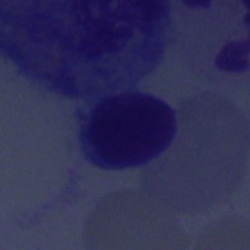
Impression — lymphocyte.